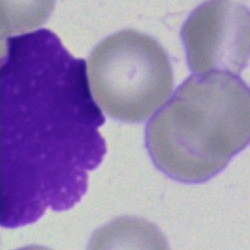 Cell = artifact.